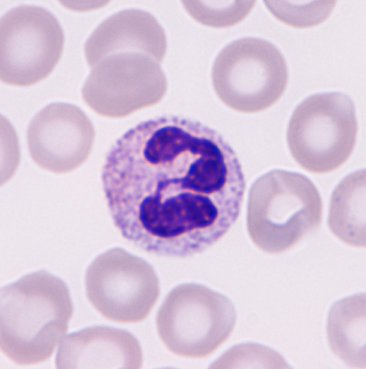Acquisition: Peripheral blood film · 366 by 369 pixels · cell of interest centered in the field.
The cell shown is a neutrophilic granulocyte.